Brightfield microscopy, 40× oil immersion. Bone marrow smear. Cell of interest centered in the field: 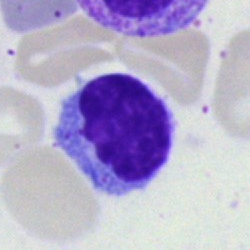 Impression → lymphocyte.